Bone marrow aspirate smear
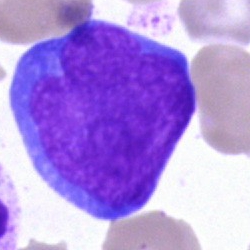 {"cell_type": "pronormoblast", "lineage": "erythroid"}